Bone marrow aspirate smear.
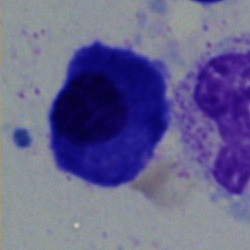 Showing a plasma cell.